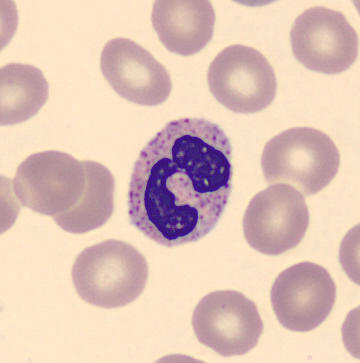
Preparation: Peripheral blood film.
Q: What is the morphological classification of this cell?
A: It is a polymorphonuclear neutrophil.